Bone marrow smear · cropped around one cell
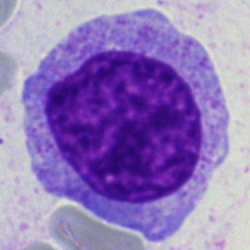 Morphology consistent with a myelocyte.